Peripheral blood smear: 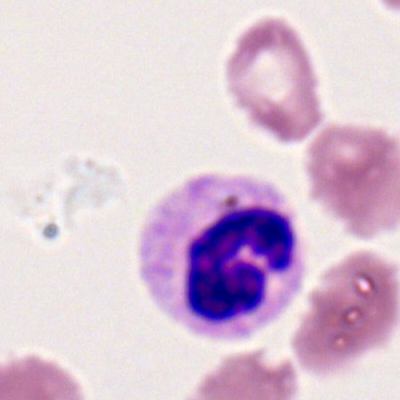The morphological class is segmented neutrophil.